Bone marrow smear
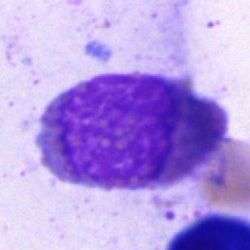
Q: What is shown here?
A: Artefact.